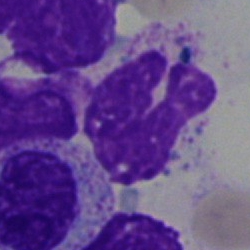 Bone marrow smear showing an artifact.